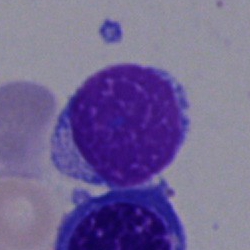 {"cell_type": "lymphocyte"}